Peripheral blood smear
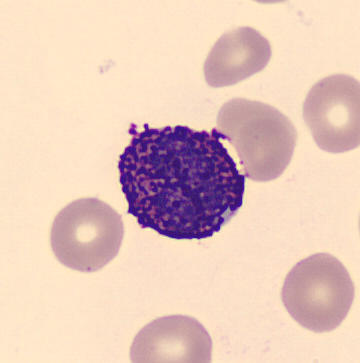 Specimen: peripheral blood film.
Classification: basophil.
Lineage: myeloid.